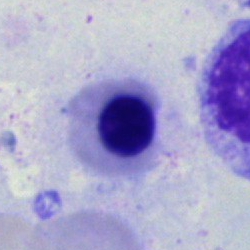 The classification is nucleated red cell.